Bone marrow smear; 40× objective, oil immersion:
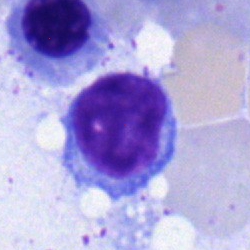 The cell shown is a lymphocyte.